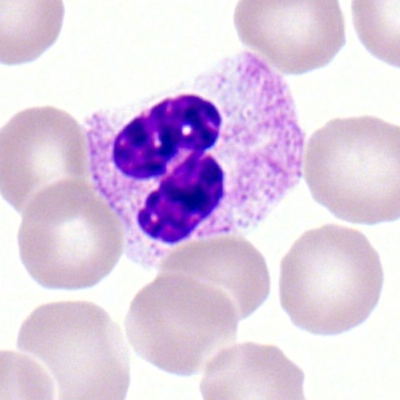 Peripheral blood smear showing a polymorphonuclear neutrophil.